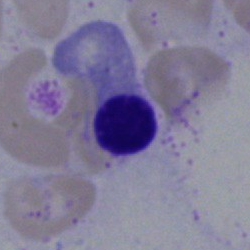 Nucleated red blood cell.